Romanowsky stain; peripheral blood film: 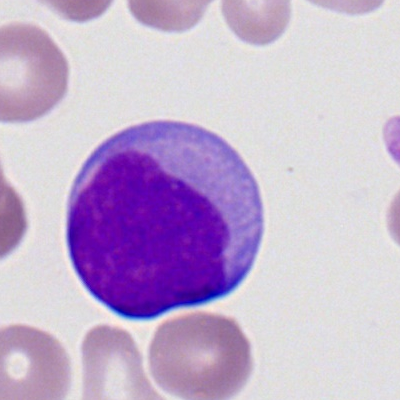Cell at the center identified as a myeloid blast.